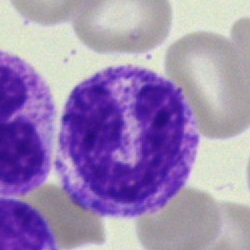 Morphological class — neutrophil (band).